Bone marrow smear
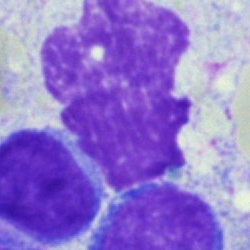

Showing an artefact.